Bone marrow aspirate smear · brightfield microscopy, 40× oil immersion.
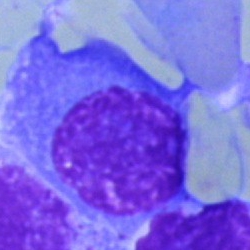Q: What is the morphological classification of this cell?
A: This is a plasma cell.